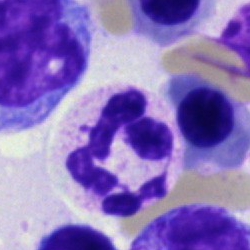

Specimen: bone marrow aspirate smear.
Morphological class: segmented neutrophil.
Lineage: myeloid.